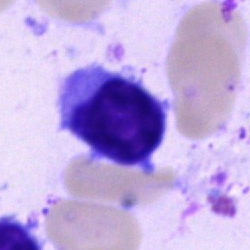
Showing a lymphocyte.